Bone marrow smear; Pappenheim-stained; cell of interest centered in the field — 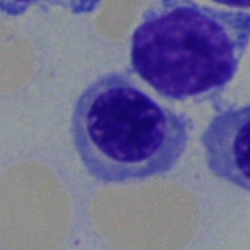
A normoblast.